May-Grünwald-Giemsa/Pappenheim stain; bone marrow aspirate smear; brightfield, 40× oil-immersion objective — 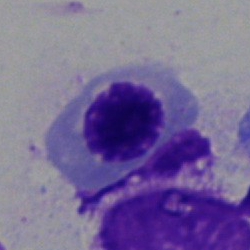 Specimen: bone marrow aspirate smear.
Classification: nucleated red blood cell.
Lineage: erythroid.